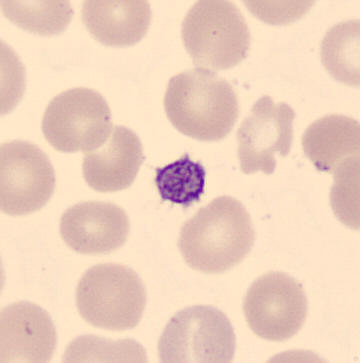
Peripheral blood smear; May-Grünwald-Giemsa-stained. Cell type = thrombocyte.